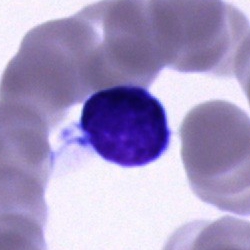

Classification = lymphocyte.